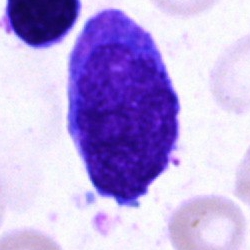
Specimen: bone marrow smear.
Morphological class: blast.